Bone marrow aspirate smear; image size 250×250 — 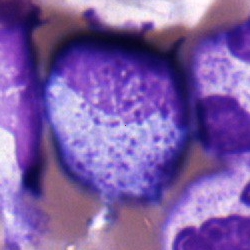 This is a myelocyte.